Peripheral blood smear · M8 digital microscope (Precipoint), 100× oil immersion: 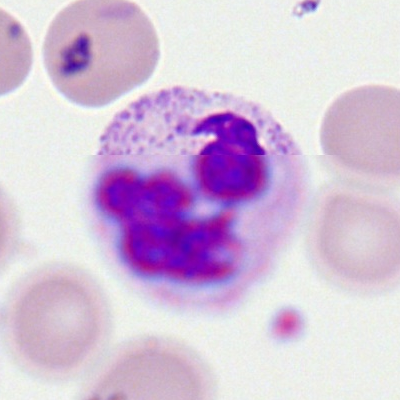 The morphological class is segmented neutrophil.